Bone marrow aspirate smear — 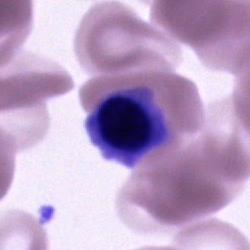 {"cell_type": "nucleated red blood cell", "lineage": "erythroid"}